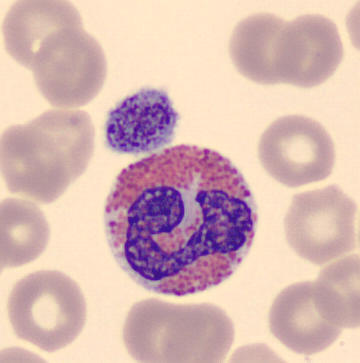 Peripheral blood smear.

Q: What is shown here?
A: Eosinophilic granulocyte.